Bone marrow smear.
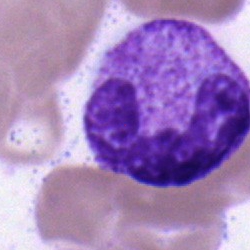
Morphology — segmented neutrophil.